Bone marrow aspirate smear.
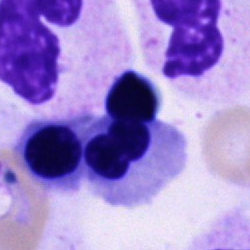
Classification: normoblast.